Peripheral blood smear · 360 by 363 pixels:
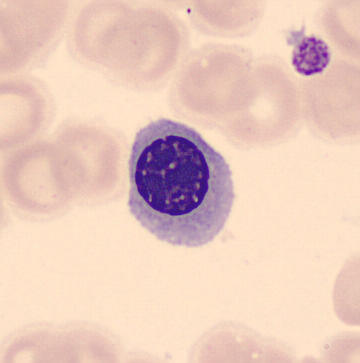Classification = nucleated red cell.